Bone marrow smear:
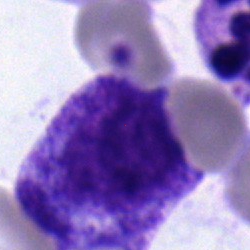Morphological class = myelocyte.